Single-cell crop · 250 by 250 pixels · bone marrow aspirate smear: 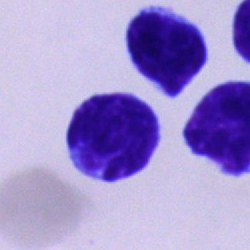

Lymphocyte.